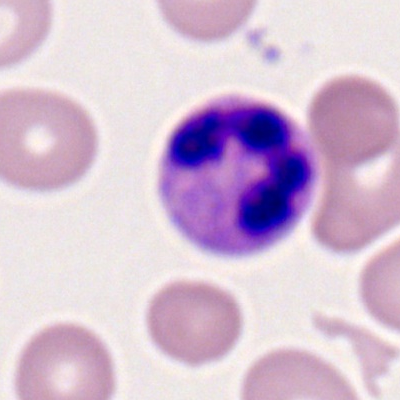
Peripheral blood smear showing a segmented neutrophil.